Bone marrow aspirate smear:
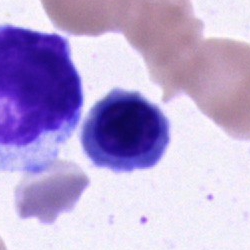 The morphological class is erythroblast.